Pappenheim-stained · bone marrow smear: 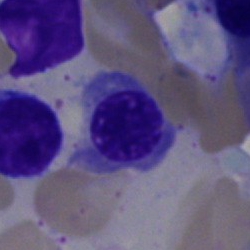 Morphology consistent with a nucleated red blood cell.